May-Grünwald-Giemsa/Pappenheim stain. Bone marrow aspirate smear
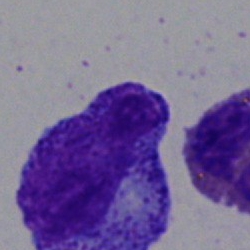{"cell_type": "promyelocyte"}